Bone marrow aspirate smear:
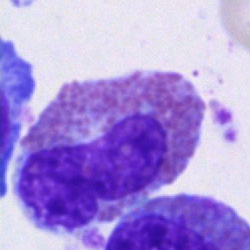

This is an eosinophil.